Bone marrow smear · brightfield microscopy, 40× oil immersion — 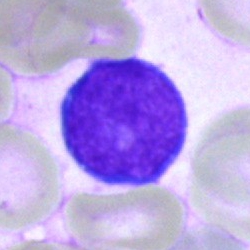

A blast.